Bone marrow smear.
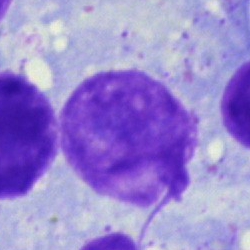Classification: artifact.